MGG-stained. 250 by 250 pixels. Bone marrow smear.
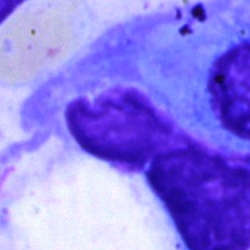 The morphological class is artifact.